Bone marrow smear. MGG-stained.
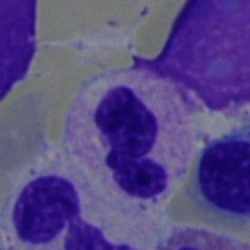 This is a neutrophil (segmented).